Bone marrow smear:
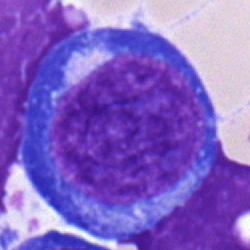Pronormoblast.